Bone marrow aspirate smear:
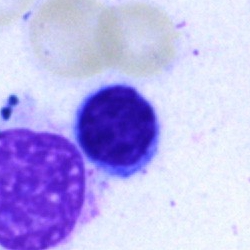Specimen: bone marrow aspirate smear.
Classification: lymphocyte.
Lineage: lymphoid.